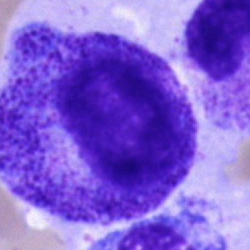Morphology → promyelocyte.